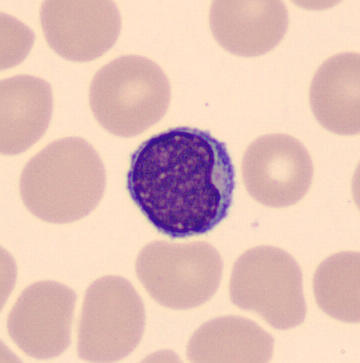
Specimen: peripheral blood film.
Cell type: lymphocyte.
Lineage: lymphoid. Image: May Grünwald-Giemsa stain.